Bone marrow aspirate smear; brightfield, 40× oil-immersion objective — 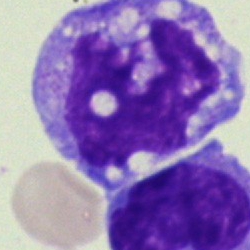Q: What is shown here?
A: It is a monocyte.